Bone marrow smear · image size 250×250 · 40× objective, oil immersion.
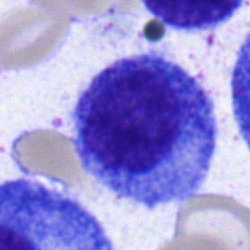

Q: What cell is this?
A: A myelocyte.